Single-cell crop; bone marrow smear
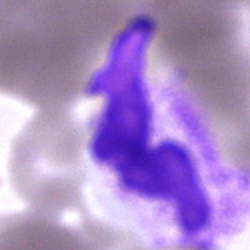Specimen: bone marrow smear.
Morphological class: polymorphonuclear neutrophil.